May-Grünwald-Giemsa stain. Bone marrow smear. 250×250.
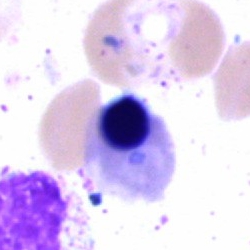 This is an erythroblast.